Bone marrow aspirate smear; cropped around one cell
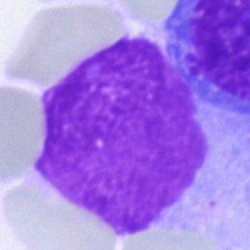Q: What is shown here?
A: Artifact.